Bone marrow aspirate smear: 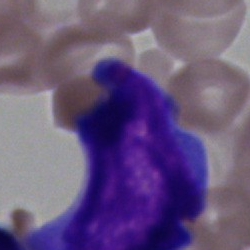 The cell shown is a blast.